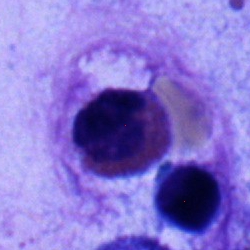

The morphological class is eosinophilic granulocyte.